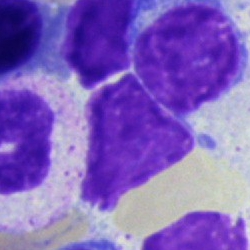

Q: What is shown here?
A: This is an artifact.